Bone marrow smear · May-Grünwald-Giemsa stain · 40× oil immersion.
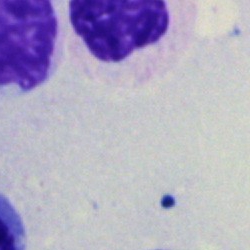

Showing a nucleated red blood cell.